Bone marrow smear
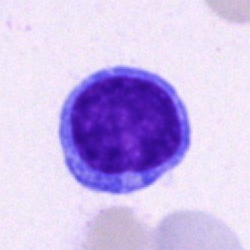 Morphology — lymphocyte.